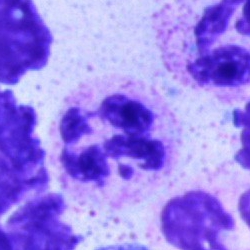{"cell_type": "polymorphonuclear neutrophil", "lineage": "myeloid"}